Bone marrow aspirate smear · 250 by 250 pixels
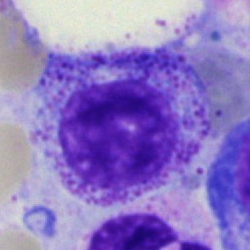Impression — myelocyte.